Bone marrow smear: 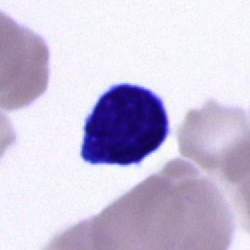
Showing a lymphocyte.